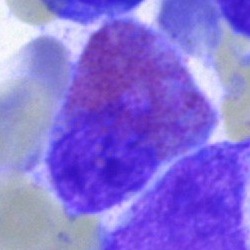Impression → eosinophil.